Bone marrow aspirate smear. Single-cell crop
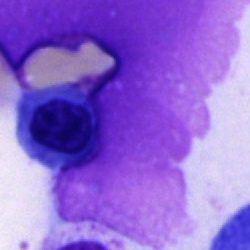 The cell shown is an erythroblast.